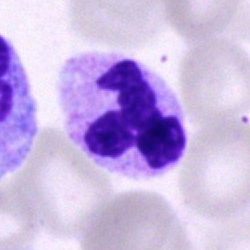 Classification = segmented neutrophil.